Bone marrow aspirate smear; May-Grünwald-Giemsa/Pappenheim stain:
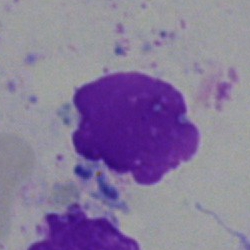

This is an artifact.